Bone marrow smear:
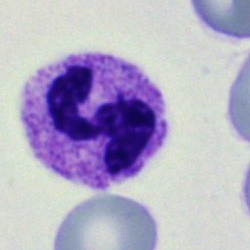Polymorphonuclear neutrophil.